Bone marrow aspirate smear.
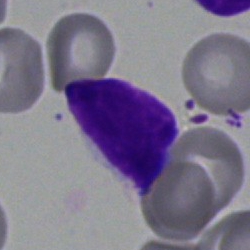Q: What is shown here?
A: A lymphocyte.